Peripheral blood film — 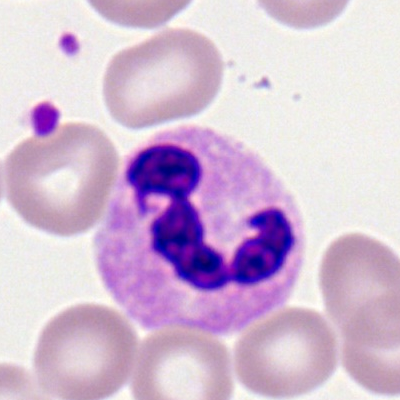 Impression — polymorphonuclear neutrophil.